Bone marrow aspirate smear.
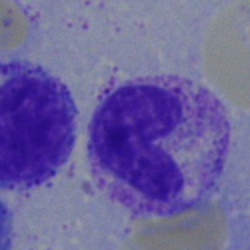 This is a neutrophil (band).